Bone marrow aspirate smear.
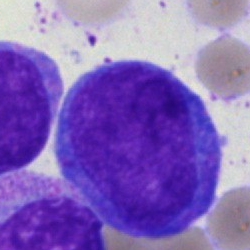

Impression → blast.